Cropped around one cell · bone marrow smear — 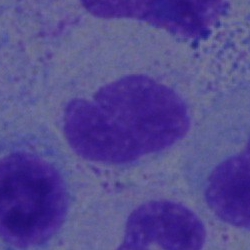
Morphological class: metamyelocyte.